Bone marrow aspirate smear — 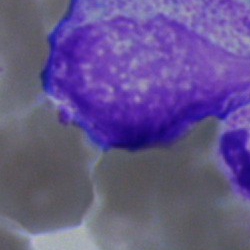

The cell shown is a myelocyte.